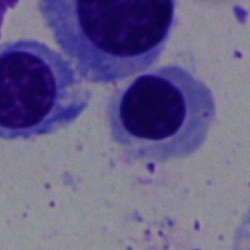 Showing a normoblast.